Bone marrow aspirate smear: 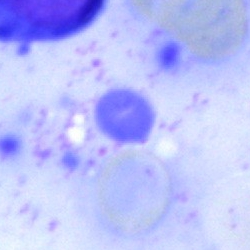
Q: What is shown here?
A: An artefact.